Peripheral blood smear — 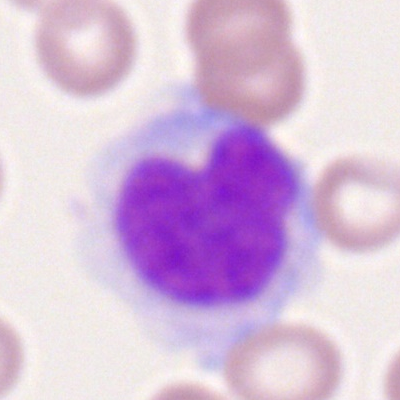 Specimen: peripheral blood smear.
Cell type: monocyte.